Bone marrow aspirate smear · brightfield microscopy, 40× oil immersion: 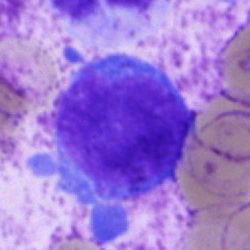
Q: What is the morphological classification of this cell?
A: It is a blast.